Bone marrow smear — 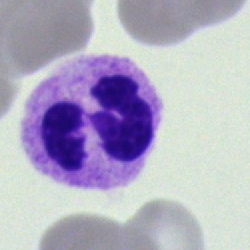
Cell at the center identified as a polymorphonuclear neutrophil.